Image size 250×250. Bone marrow aspirate smear. 40× objective, oil immersion: 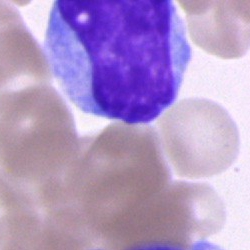 Specimen: bone marrow aspirate smear.
Cell: unidentifiable cell.